Bone marrow aspirate smear · 40× objective, oil immersion — 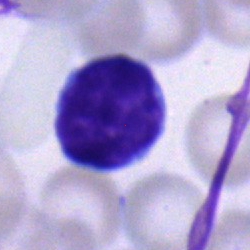Q: What is shown here?
A: It is a lymphocyte.